Bone marrow smear.
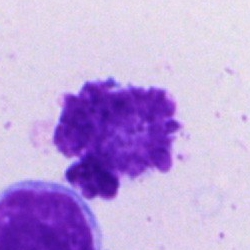
Morphological class — artifact.